Bone marrow smear
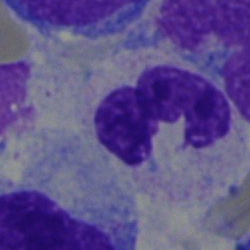
{"cell_type": "segmented neutrophil"}